Field centered on one cell · brightfield microscopy, 40× oil immersion · bone marrow smear
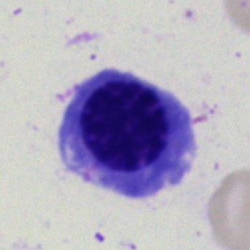

Specimen: bone marrow aspirate smear.
Cell type: nucleated red cell.